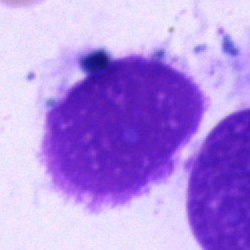An artifact on a bone marrow smear.